400×400; Romanowsky-stained; peripheral blood smear — 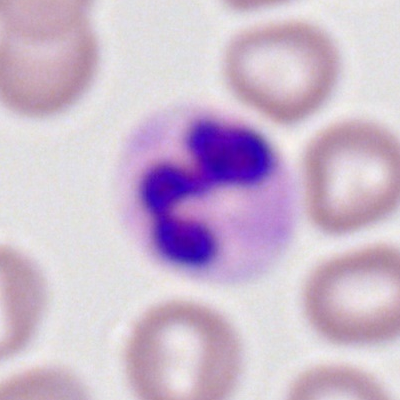

The classification is polymorphonuclear neutrophil.